Bone marrow smear · cropped around one cell.
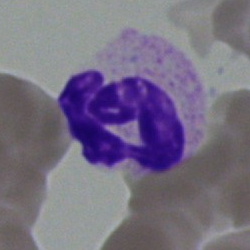
Q: Which cell type is shown here?
A: Polymorphonuclear neutrophil.